Bone marrow aspirate smear · Pappenheim-stained: 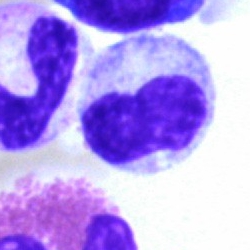
The cell type is stab cell.